Bone marrow aspirate smear. 250×250
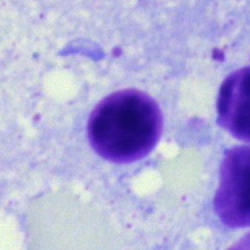Q: What is shown here?
A: It is an artifact.